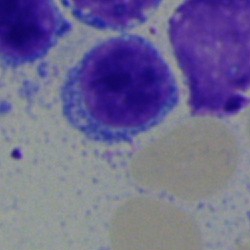
Q: Which cell type is shown here?
A: It is a lymphocyte.